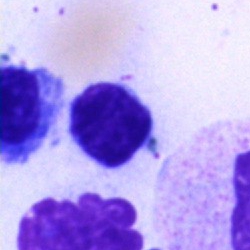

A lymphocyte.